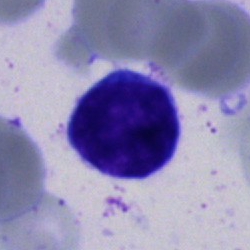

Cell = lymphocyte.